Bone marrow smear: 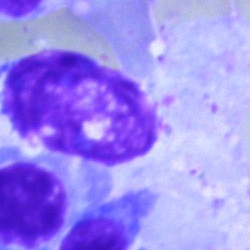 {"cell_type": "artefact"}